Bone marrow aspirate smear · field centered on one cell.
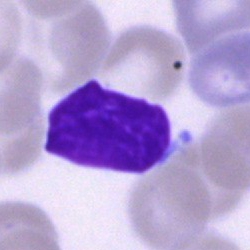 Morphology consistent with a lymphocyte.